Bone marrow smear:
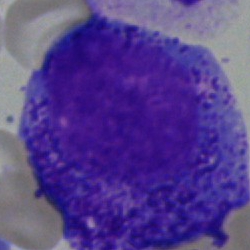Specimen: bone marrow aspirate smear.
Classification: progranulocyte.
Lineage: myeloid.